Peripheral blood smear:
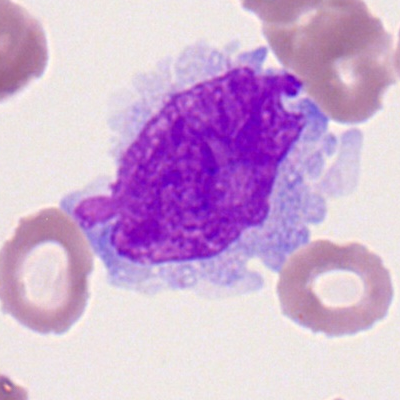

Monocyte.